Bone marrow smear. Pappenheim-stained
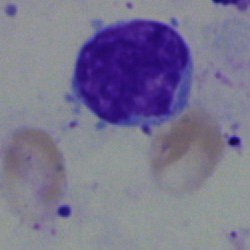 The cell type is lymphocyte.